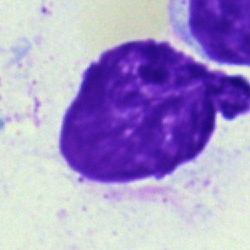

Morphology → artefact.